May-Grünwald-Giemsa stain; bone marrow aspirate smear — 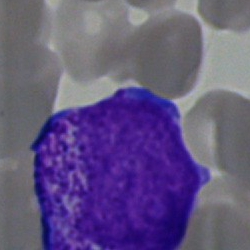 Specimen: bone marrow smear.
Cell: blast.